Bone marrow smear · brightfield, 40× oil-immersion objective · MGG-stained: 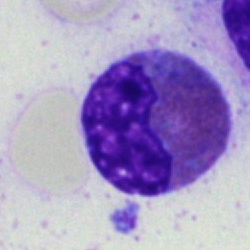 Morphology → eosinophilic granulocyte.